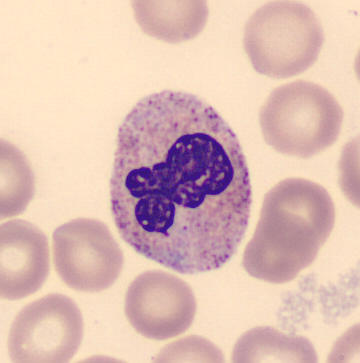 Peripheral blood smear showing a neutrophil (band).